Peripheral blood film. Cell of interest centered in the field — 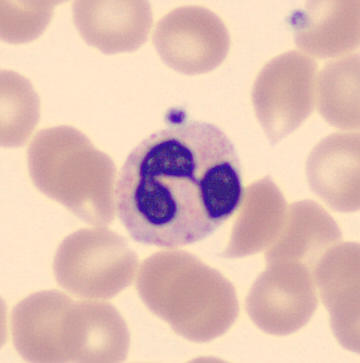

Segmented neutrophil.